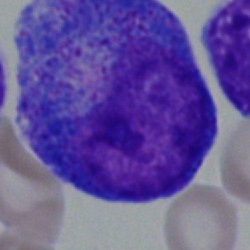Single-cell crop from a bone marrow smear: promyelocyte.